Single-cell crop; bone marrow aspirate smear; 40× oil immersion: 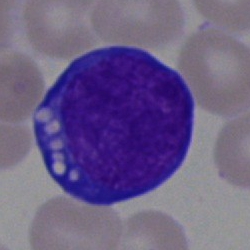
Impression — blast.